Bone marrow aspirate smear
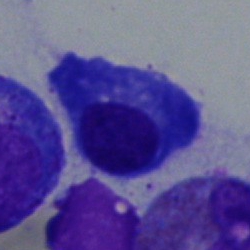

Q: What is the morphological classification of this cell?
A: Plasma cell.